Bone marrow aspirate smear — 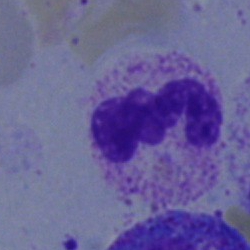 Classification = segmented neutrophil.